Bone marrow aspirate smear: 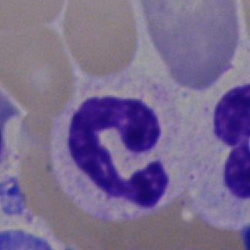 {"cell_type": "polymorphonuclear neutrophil", "lineage": "myeloid"}